Bone marrow aspirate smear.
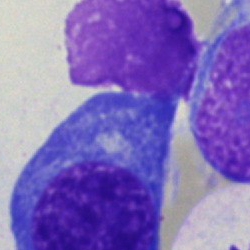 The classification is nucleated red cell.